M8 digital microscope (Precipoint), 100× oil immersion. Peripheral blood film
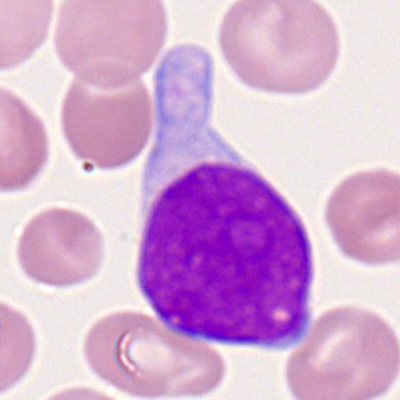Impression → myeloblast.